Bone marrow smear.
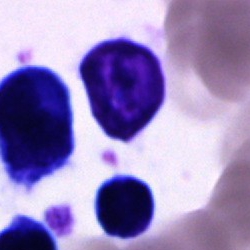 Unidentifiable cell.